Bone marrow aspirate smear: 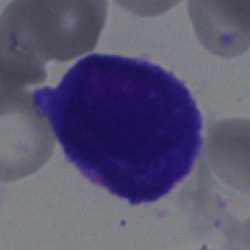Morphology → blast.